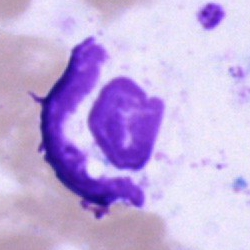

Specimen: bone marrow aspirate smear.
Cell: neutrophil (segmented).
Lineage: myeloid.